Cell of interest centered in the field. Bone marrow smear
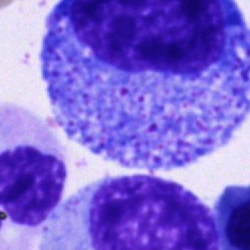The classification is promyelocyte.